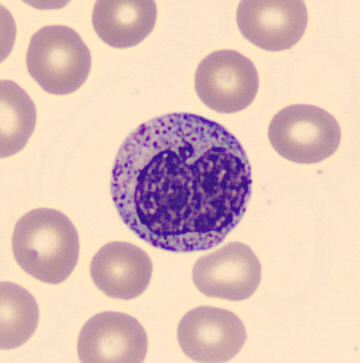
Identified as a metamyelocyte.

Image: Peripheral blood smear.